Bone marrow aspirate smear. Image size 250×250
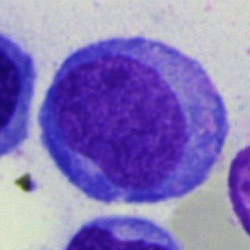

The cell shown is a promyelocyte.